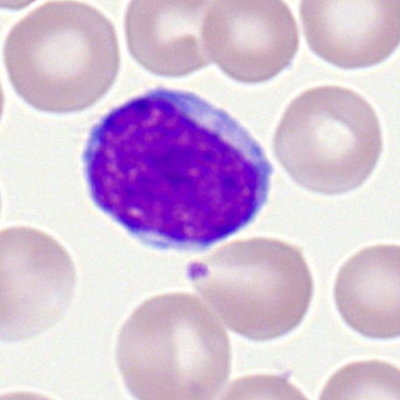
Typical lymphocyte.